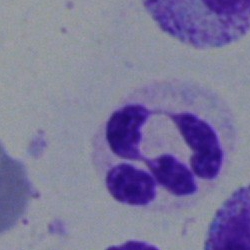

A polymorphonuclear neutrophil on a bone marrow smear.